Bone marrow aspirate smear — 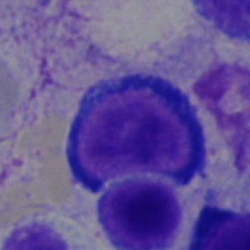
A pronormoblast.